Cropped around one cell; bone marrow aspirate smear.
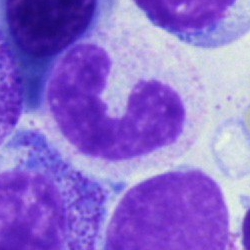

Cell — neutrophil (band).